Romanowsky-stained · peripheral blood smear:
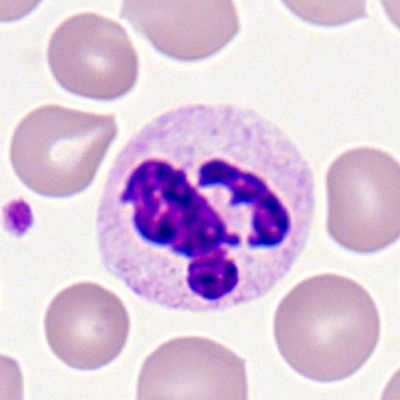Impression — neutrophil (segmented).